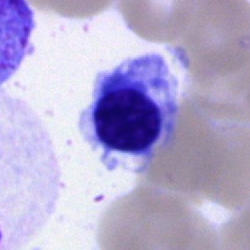

A nucleated red cell.